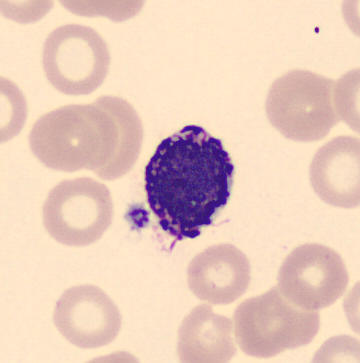

Specimen: peripheral blood smear.
Cell type: basophilic granulocyte.
Lineage: myeloid.